Bone marrow smear. Brightfield microscopy, 40× oil immersion:
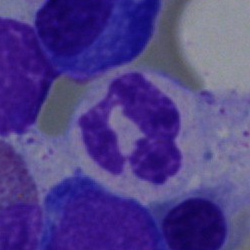

Classification — segmented neutrophil.